Bone marrow aspirate smear.
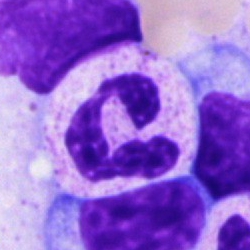The cell type is segmented neutrophil.